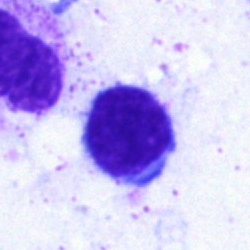
Cell at the center identified as a lymphocyte.